Bone marrow aspirate smear
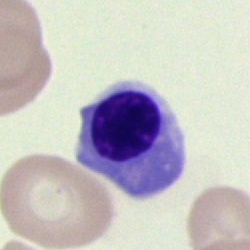Morphological class: normoblast.